Bone marrow aspirate smear
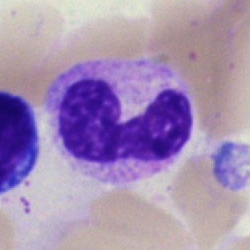 Cell type = neutrophil (band).